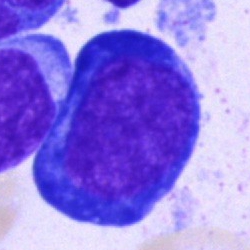
Specimen: bone marrow smear.
Cell: proerythroblast.